Bone marrow aspirate smear — 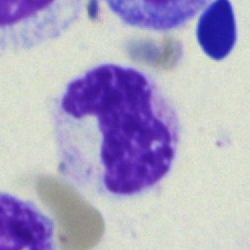

A band neutrophil.